Bone marrow smear.
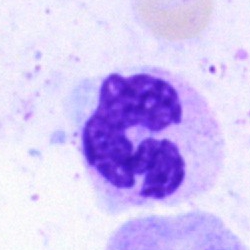 The cell type is neutrophil (segmented).